Bone marrow aspirate smear
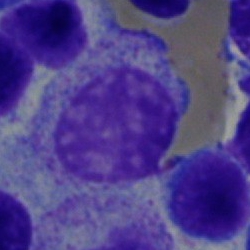
Cell: myelocyte.